Brightfield microscopy, 40× oil immersion; image size 250×250; bone marrow smear
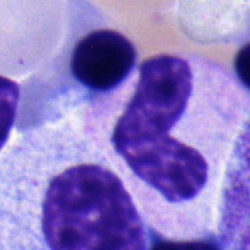

The cell is band-form neutrophil.